Peripheral blood film: 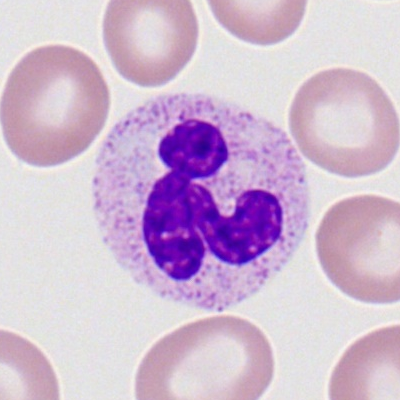
Cell — neutrophil (segmented).